Bone marrow smear.
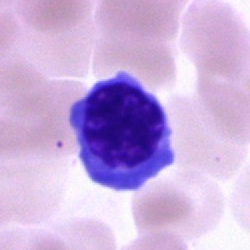

This is a nucleated red cell.